40× objective, oil immersion · bone marrow smear · May-Grünwald-Giemsa/Pappenheim stain: 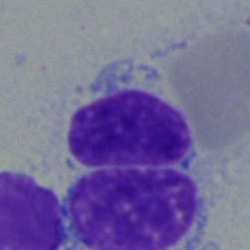
Classification = lymphocyte.